Bone marrow aspirate smear
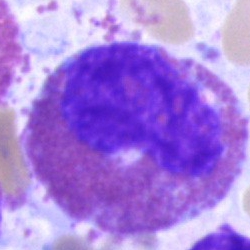
Morphology — eosinophilic granulocyte.